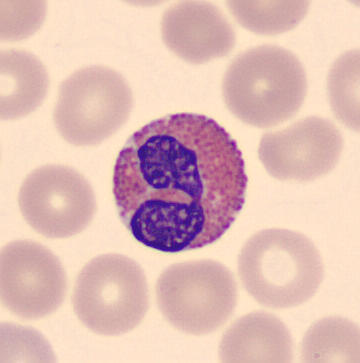

Morphology → eosinophilic granulocyte.